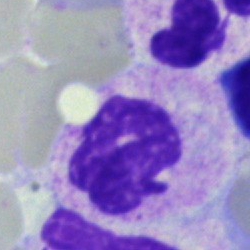

Q: Which cell type is shown here?
A: A segmented neutrophil.